Bone marrow aspirate smear:
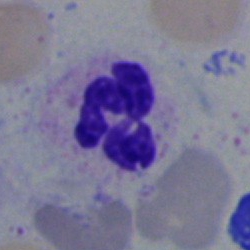 Showing a segmented neutrophil.